Bone marrow aspirate smear:
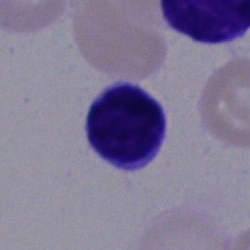Q: Which cell type is shown here?
A: This is a lymphocyte.